Bone marrow aspirate smear: 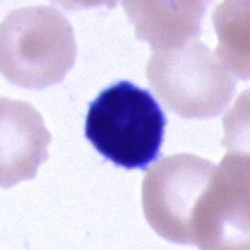 Lymphocyte.